Cell of interest centered in the field · bone marrow aspirate smear · brightfield microscopy, 40× oil immersion: 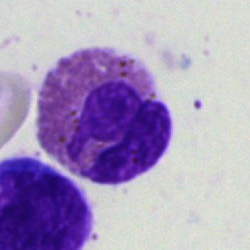

Cell at the center identified as a basophil.